Pappenheim-stained; bone marrow smear.
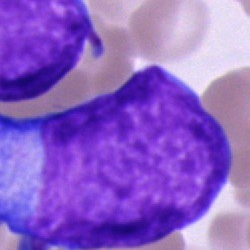
Specimen: bone marrow smear.
Morphological class: blast.